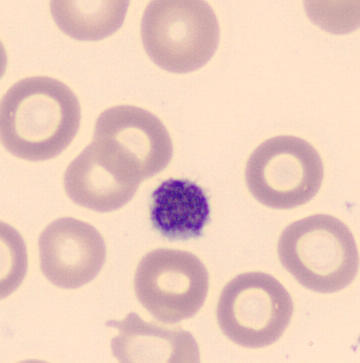
Morphological class: platelet.